Bone marrow smear:
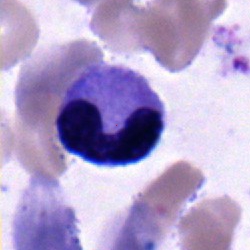

The cell is stab cell.